Bone marrow aspirate smear — 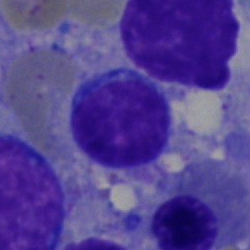 The classification is lymphocyte.